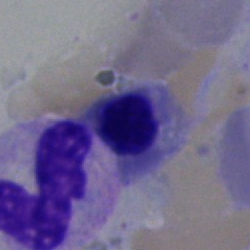 Specimen: bone marrow aspirate smear.
Classification: nucleated red blood cell.
Lineage: erythroid.